Image size 250×250; bone marrow smear; brightfield microscopy, 40× oil immersion — 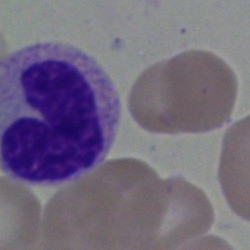 Showing a metamyelocyte.